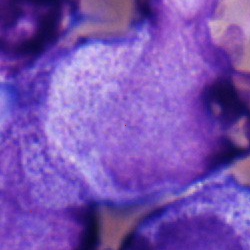 Q: Which cell type is shown here?
A: This is a blast cell.